Bone marrow smear — 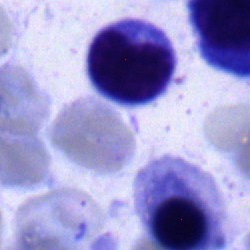Classification = lymphocyte.